Bone marrow smear; cropped around one cell: 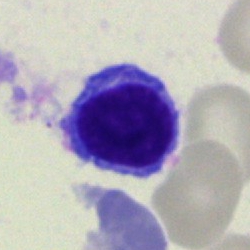
Cell: erythroblast.